Brightfield, 100× oil-immersion objective · peripheral blood film.
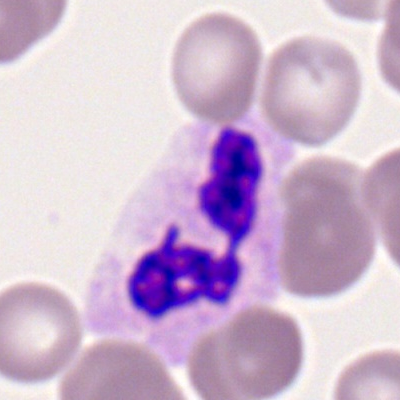

Morphology → segmented neutrophil.